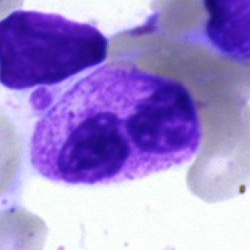A segmented neutrophil.